Pappenheim-stained · 250×250 px · bone marrow smear.
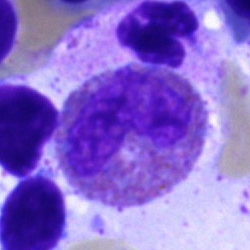Q: What type of cell is this?
A: This is an eosinophil.